Bone marrow smear; image size 250×250:
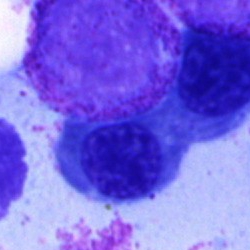

Impression → normoblast.